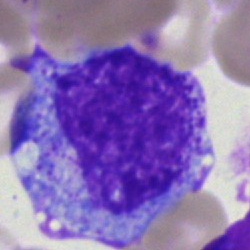

Specimen: bone marrow smear.
Cell: progranulocyte.